Bone marrow aspirate smear:
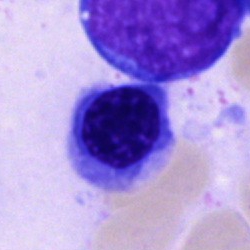Morphology → nucleated red cell.